Cropped around one cell; bone marrow smear; brightfield, 40× oil-immersion objective — 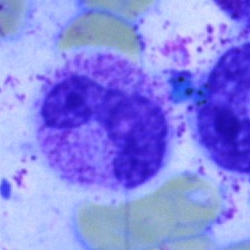
Band-form neutrophil.